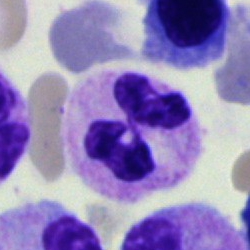
Impression — segmented neutrophil.